Bone marrow aspirate smear — 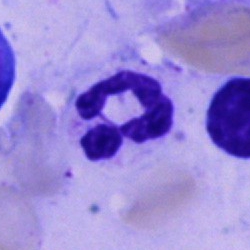Cell type — polymorphonuclear neutrophil.